Peripheral blood smear: 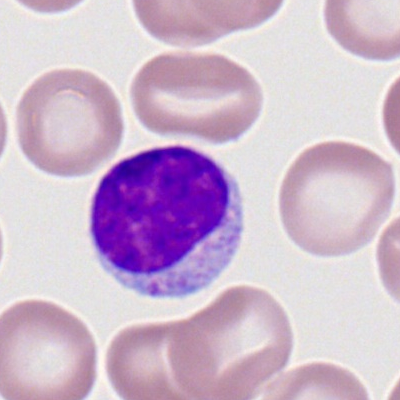 The cell shown is a typical lymphocyte.